Bone marrow aspirate smear · MGG-stained:
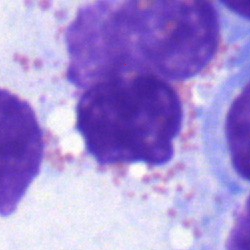
Q: Identify the cell.
A: An eosinophil.